May-Grünwald-Giemsa stain · bone marrow smear
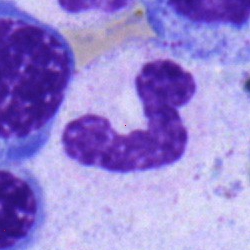

Q: What is the morphological classification of this cell?
A: This is a band-form neutrophil.